May-Grünwald-Giemsa stain · 40× oil immersion · bone marrow smear.
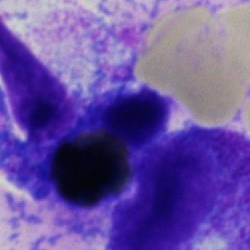
Q: What is shown here?
A: It is an artefact.